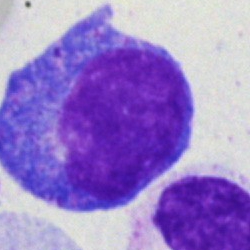
Morphology consistent with a blast.